Imaged on a CellaVision DM96 analyser · peripheral blood smear
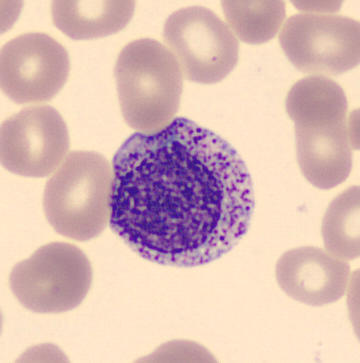
Promyelocyte.